MGG-stained; bone marrow aspirate smear — 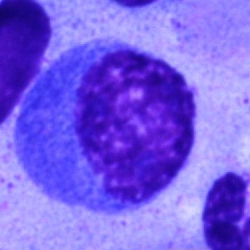 Cell type: plasmacyte.